Cropped around one cell; bone marrow aspirate smear; 250×250 px — 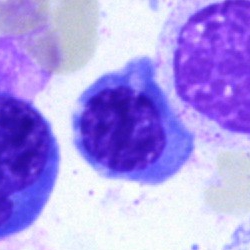

Cell type = erythroblast.